Bone marrow aspirate smear
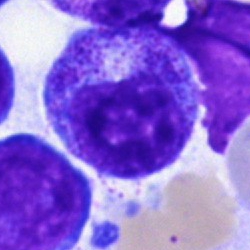
The cell shown is a promyelocyte.